Bone marrow smear:
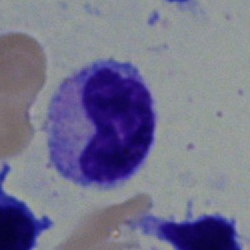Q: What is the morphological classification of this cell?
A: A band-form neutrophil.